Bone marrow aspirate smear. 250×250 px: 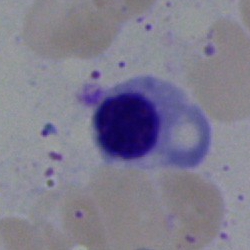Specimen: bone marrow aspirate smear.
Classification: nucleated red blood cell.
Lineage: erythroid.